Bone marrow smear; image size 250×250:
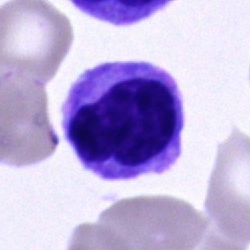 A monocyte.